Bone marrow smear. 250 by 250 pixels
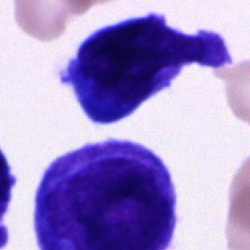 {"cell_type": "unidentifiable cell"}